May-Grünwald-Giemsa/Pappenheim stain; bone marrow aspirate smear; brightfield microscopy, 40× oil immersion — 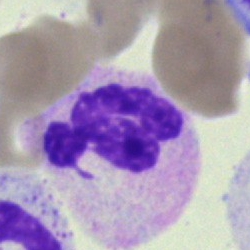 Neutrophil (segmented).